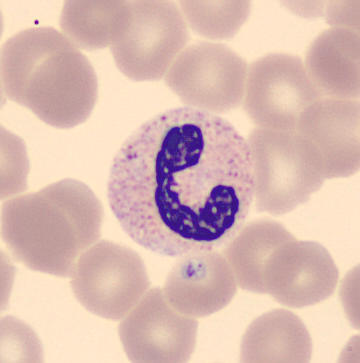Specimen: peripheral blood film.
Morphological class: stab cell.
Lineage: myeloid.

Preparation: Automated cell imaging (CellaVision DM96).